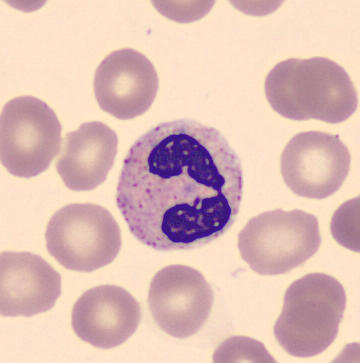Q: What is the morphological classification of this cell?
A: Neutrophil (segmented).